Image size 250×250; bone marrow smear:
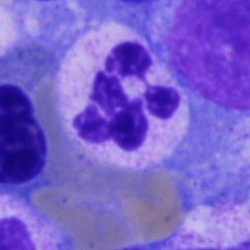
Q: What type of cell is this?
A: It is a polymorphonuclear neutrophil.